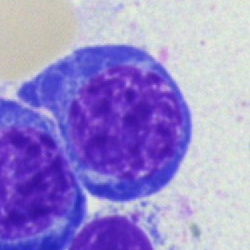

An erythroblast.